Bone marrow aspirate smear — 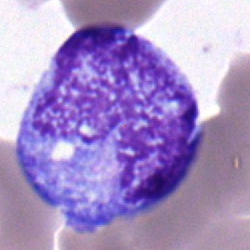 Classification — monocyte.